Bone marrow smear:
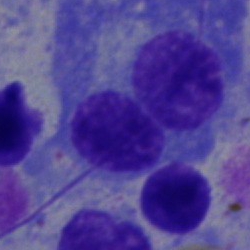Showing a plasmacyte.